Bone marrow smear. Pappenheim-stained
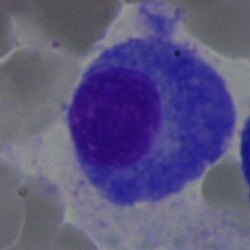
A plasma cell.